40× oil immersion · bone marrow aspirate smear:
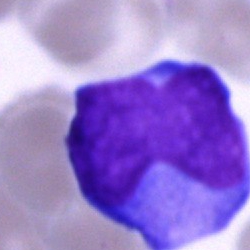 Specimen: bone marrow aspirate smear.
Classification: blast.